Bone marrow aspirate smear
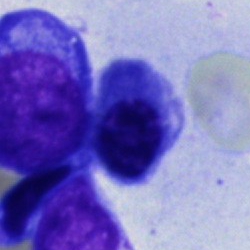The cell shown is a normoblast.